Bone marrow smear. 40× objective, oil immersion: 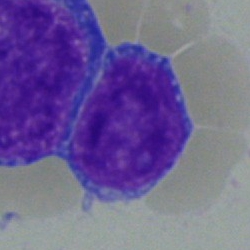

A blast.